250×250 · 40× oil immersion · bone marrow smear — 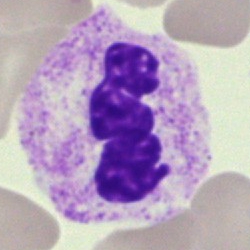

Q: What cell is this?
A: A segmented neutrophil.